Brightfield, 40× oil-immersion objective · bone marrow aspirate smear · cell of interest centered in the field.
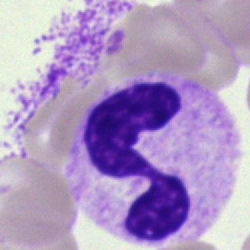

Specimen: bone marrow smear.
Cell type: neutrophil (segmented).